Bone marrow aspirate smear — 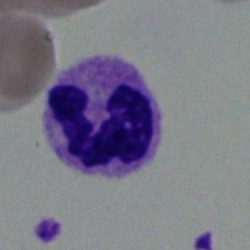Morphological class — neutrophil (segmented).